Bone marrow smear:
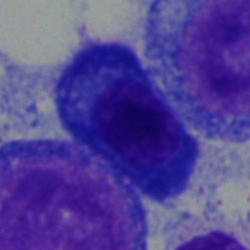 Q: What cell is this?
A: It is a plasma cell.